Bone marrow aspirate smear — 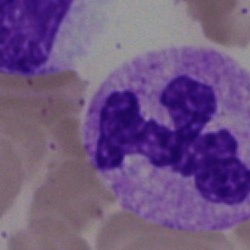 Q: What type of cell is this?
A: This is a neutrophil (segmented).